Bone marrow smear: 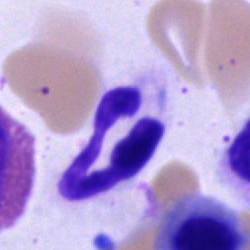
Showing a polymorphonuclear neutrophil.